Bone marrow aspirate smear · brightfield microscopy, 40× oil immersion:
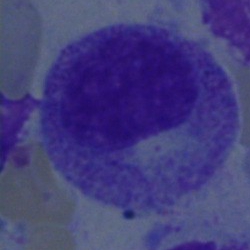This is a myelocyte.